Bone marrow aspirate smear · May-Grünwald-Giemsa/Pappenheim stain · cropped around one cell
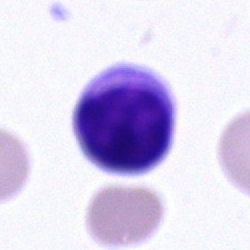

A lymphocyte.